May-Grünwald-Giemsa stain. Bone marrow smear
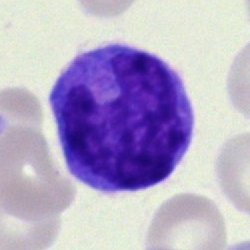
The cell shown is a monocyte.